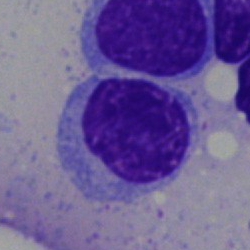
Lymphocyte.